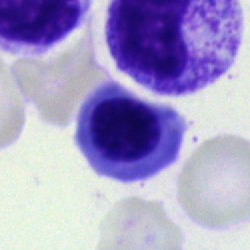Cell at the center identified as a normoblast.